May-Grünwald-Giemsa/Pappenheim stain · bone marrow aspirate smear
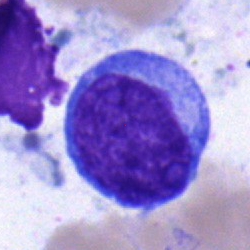 Classification = blast.